Bone marrow smear
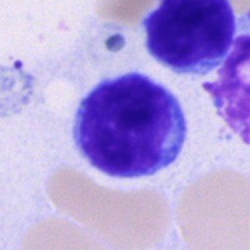Classification = lymphocyte.